Cropped around one cell · bone marrow aspirate smear:
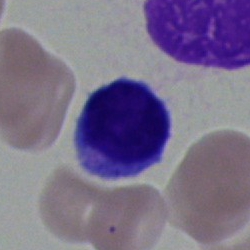

Cell type = lymphocyte.